Bone marrow smear
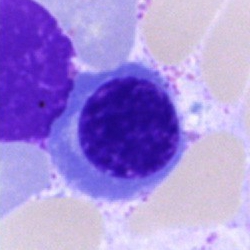Cell: nucleated red cell.